Bone marrow aspirate smear: 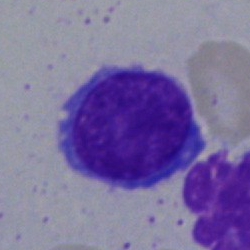

Q: What cell is this?
A: A lymphocyte.